Peripheral blood film. Single-cell crop.
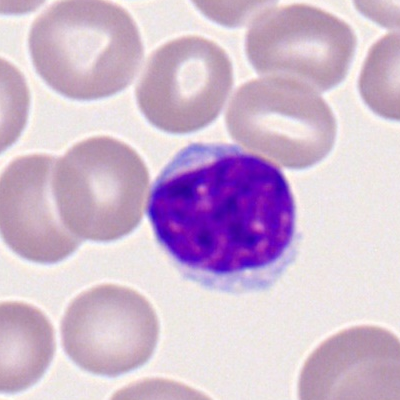Morphological class = lymphocyte.